Bone marrow smear; field centered on one cell; 250×250:
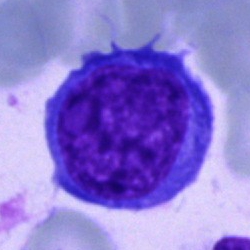 Q: Which cell type is shown here?
A: This is a blast cell.